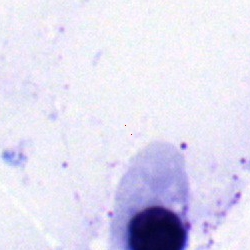
This is a polymorphonuclear neutrophil.